Bone marrow aspirate smear — 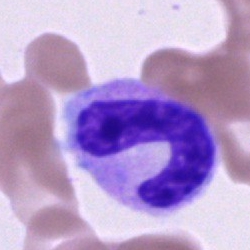 The cell shown is a band neutrophil.